Bone marrow smear.
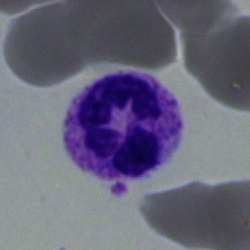

Impression — segmented neutrophil.